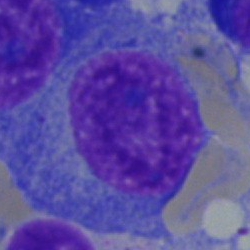

Classification = plasma cell.